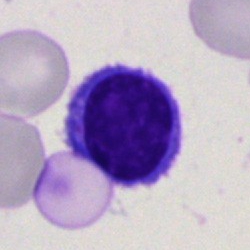

Q: What is shown here?
A: A lymphocyte.